Bone marrow smear: 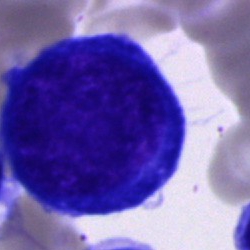 Impression → pronormoblast.